250×250 px; bone marrow aspirate smear
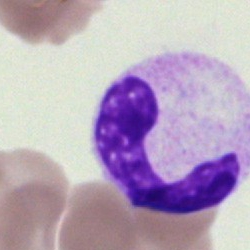
Q: Identify the cell.
A: A band-form neutrophil.